250 by 250 pixels; bone marrow aspirate smear:
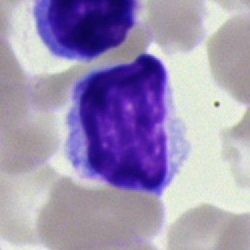 The cell shown is a lymphocyte.